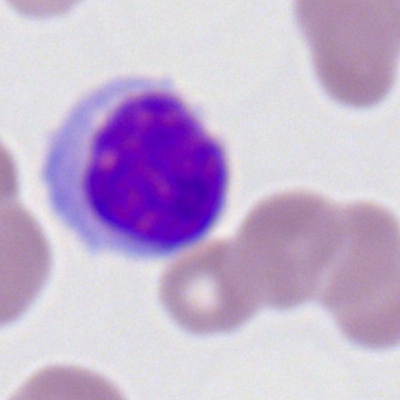

Lymphocyte.